Bone marrow aspirate smear.
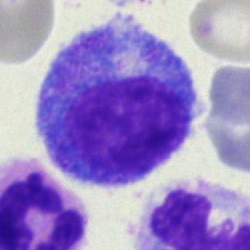 The cell shown is a progranulocyte.